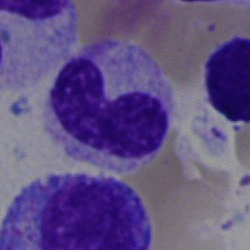The cell shown is a band neutrophil.